Single-cell crop. Bone marrow aspirate smear.
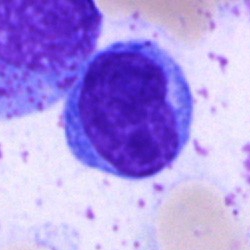 Morphology consistent with a lymphocyte.